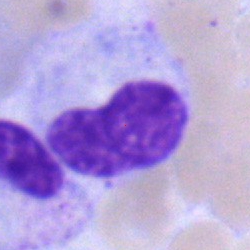
A metamyelocyte.